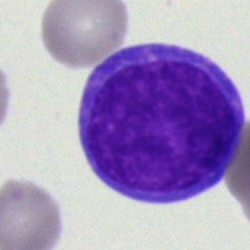The cell is blast cell.